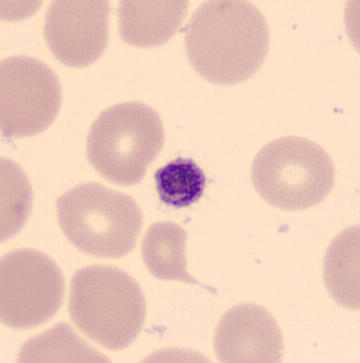
Peripheral blood film · CellaVision DM96.

Showing a thrombocyte.